Single-cell crop. Bone marrow aspirate smear. Pappenheim-stained
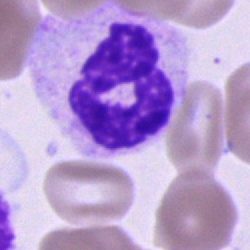

Q: What cell is this?
A: It is a neutrophil (segmented).